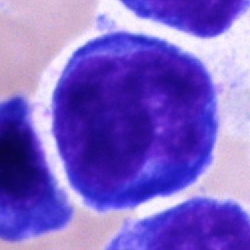
The cell shown is a pronormoblast.